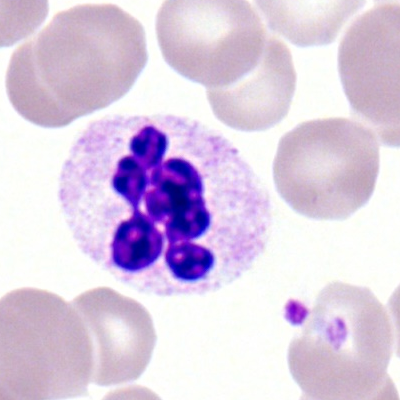

{"cell_type": "neutrophil (segmented)", "lineage": "myeloid"}